Bone marrow aspirate smear
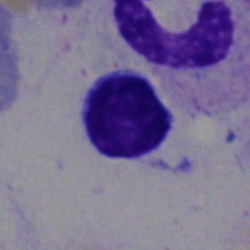

Q: What cell is this?
A: This is a lymphocyte.